MGG-stained; bone marrow smear: 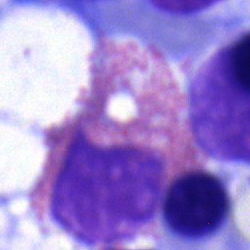 Specimen: bone marrow smear.
Morphological class: eosinophil.
Lineage: myeloid.